Bone marrow aspirate smear; 40× oil immersion — 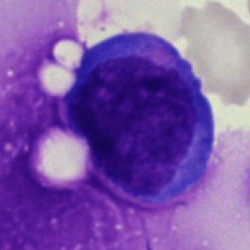 Cell = monocyte.